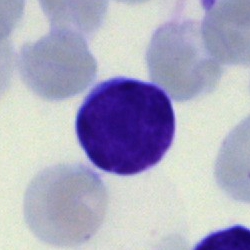

Showing a lymphocyte.